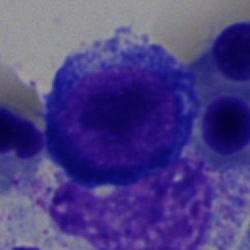
Normoblast.